Field centered on one cell. Bone marrow aspirate smear
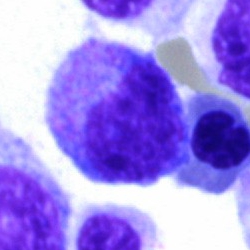
Cell type: myelocyte.